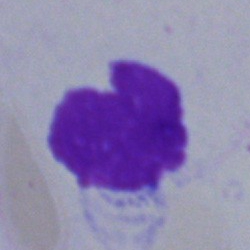
Morphology consistent with an artefact.